Bone marrow smear. Brightfield microscopy, 40× oil immersion: 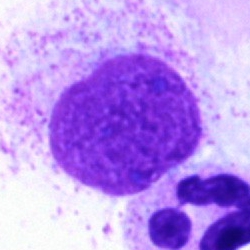

An artifact.